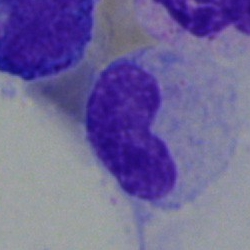
Q: Which cell type is shown here?
A: This is a band neutrophil.